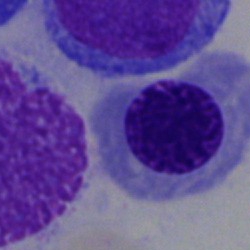 The classification is nucleated red cell.